Single-cell crop; bone marrow aspirate smear: 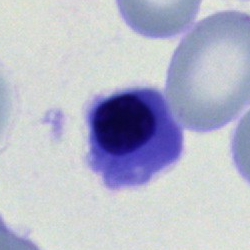
Q: What is shown here?
A: This is a normoblast.